Bone marrow aspirate smear. Cropped around one cell
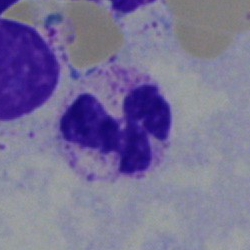 Morphology → polymorphonuclear neutrophil.